Brightfield, 40× oil-immersion objective. Bone marrow aspirate smear: 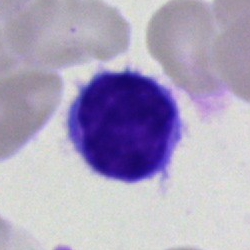 Q: Identify the cell.
A: It is a lymphocyte.